Bone marrow smear · brightfield, 40× oil-immersion objective.
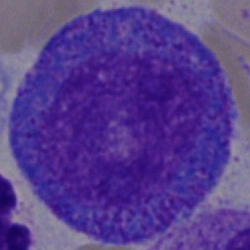
Cell at the center identified as a progranulocyte.